Bone marrow smear. 250 by 250 pixels.
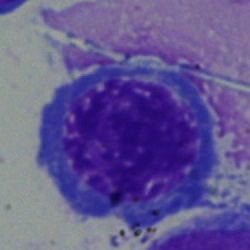

Q: Identify the cell.
A: An erythroblast.